Bone marrow aspirate smear — 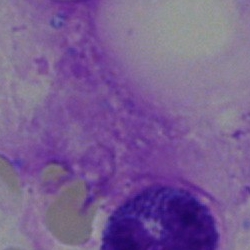
Q: What is shown here?
A: It is an artefact.